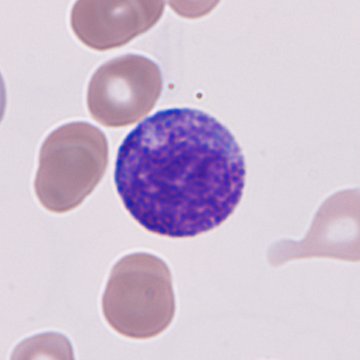 Peripheral blood smear. Single-cell crop. 360 by 360 pixels.

Q: Which cell type is shown here?
A: It is a granulocyte precursor.